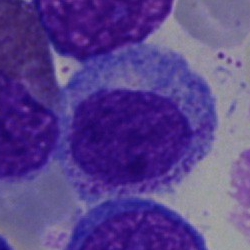
Classification: progranulocyte.